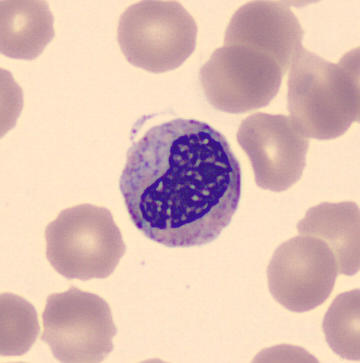
CellaVision DM96.
Specimen: peripheral blood smear.
Classification: metamyelocyte.